Bone marrow smear — 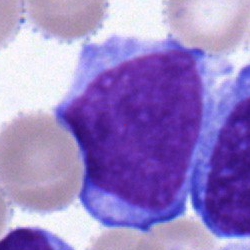Q: Identify the cell.
A: This is a blast.